Cell of interest centered in the field. Bone marrow smear: 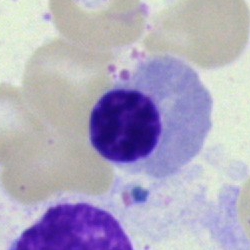Specimen: bone marrow smear.
Cell type: normoblast.
Lineage: erythroid.